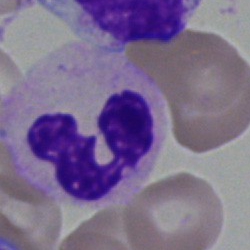
Impression → segmented neutrophil.